Peripheral blood smear.
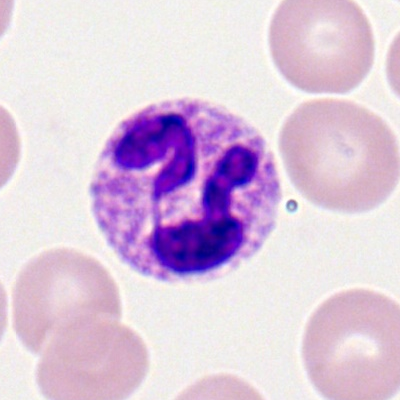
Cell — neutrophil (segmented).